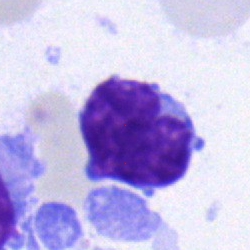

Q: What cell is this?
A: Lymphocyte.